Peripheral blood film · 100× oil immersion:
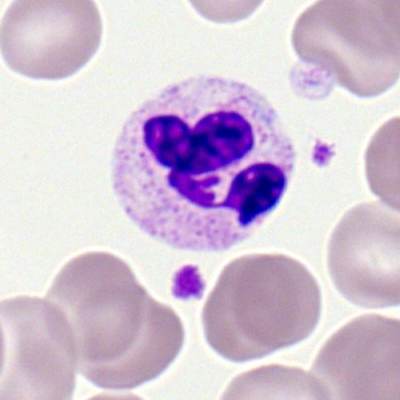 {"cell_type": "polymorphonuclear neutrophil", "lineage": "myeloid"}